Peripheral blood smear: 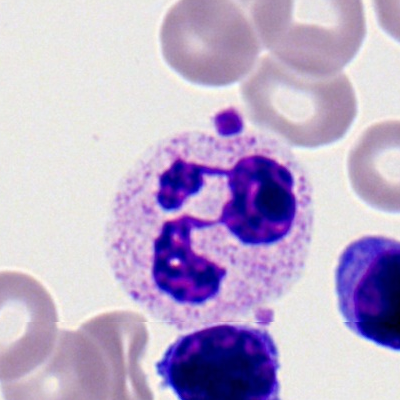
{"cell_type": "polymorphonuclear neutrophil", "lineage": "myeloid"}